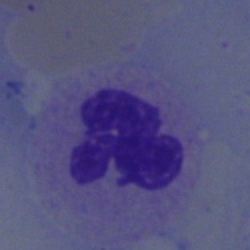
Classification: segmented neutrophil.